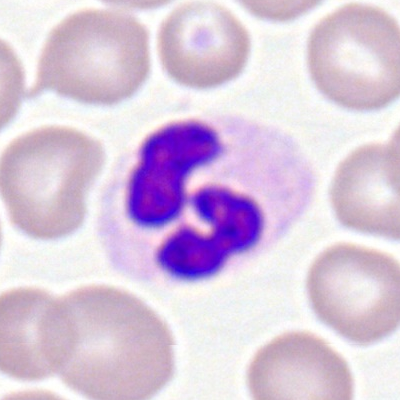 The cell shown is a polymorphonuclear neutrophil.